Bone marrow smear.
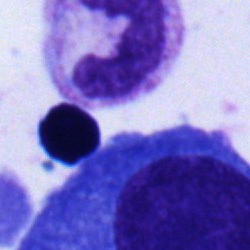Morphological class = stab cell.